Bone marrow smear:
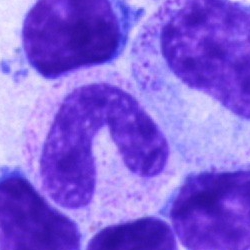{"cell_type": "stab cell", "lineage": "myeloid"}